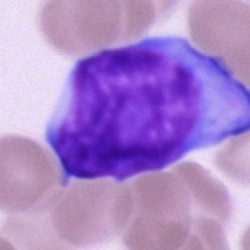 Cell = blast.